Bone marrow aspirate smear · 250×250 · cropped around one cell — 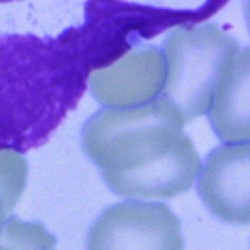

Q: What is shown here?
A: An artefact.